Field centered on one cell; bone marrow aspirate smear — 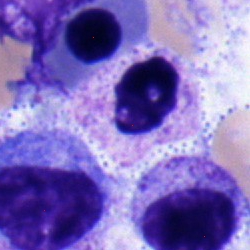 Specimen: bone marrow smear.
Classification: neutrophil (segmented).
Lineage: myeloid.